Bone marrow aspirate smear.
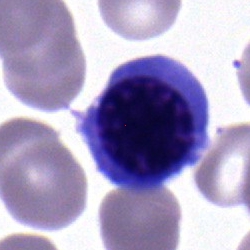

Impression — nucleated red blood cell.